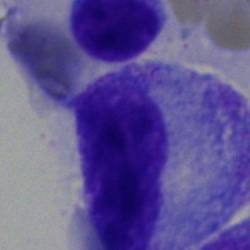Bone marrow aspirate smear, cell at the center — promyelocyte.